Field centered on one cell; 40× oil immersion; bone marrow aspirate smear
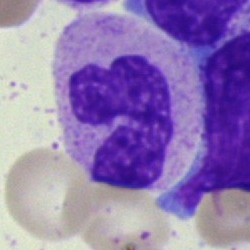
Morphological class = polymorphonuclear neutrophil.